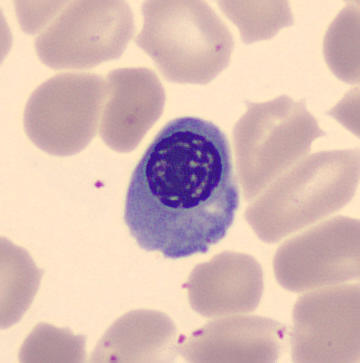 Preparation: Peripheral blood smear. Morphology → erythroblast.